Bone marrow smear
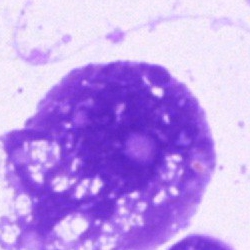Impression → artefact.